40× objective, oil immersion. Bone marrow smear:
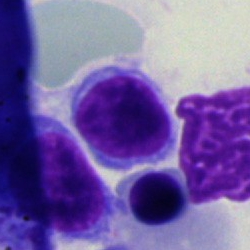Showing a normoblast.